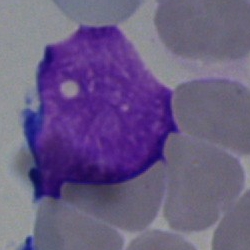 Morphology consistent with an artefact.